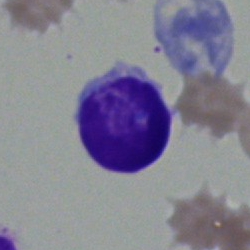

The cell type is lymphocyte.